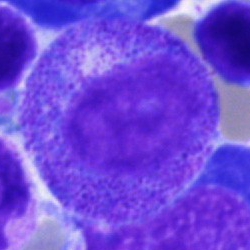The cell shown is a progranulocyte.